Bone marrow aspirate smear · 250 by 250 pixels: 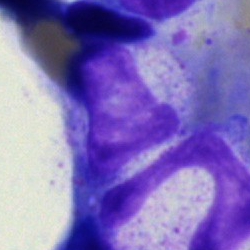
Q: What is the morphological classification of this cell?
A: Metamyelocyte.